Bone marrow aspirate smear — 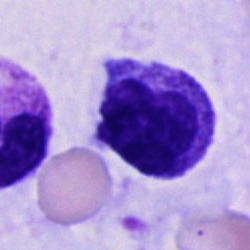

{"cell_type": "unidentifiable cell"}